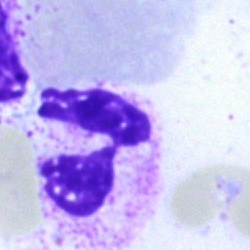

Morphology → polymorphonuclear neutrophil.